Pappenheim-stained. Bone marrow aspirate smear:
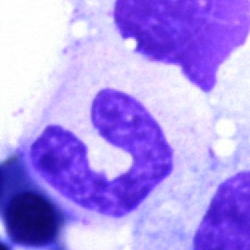The cell shown is a band neutrophil.